Bone marrow aspirate smear — 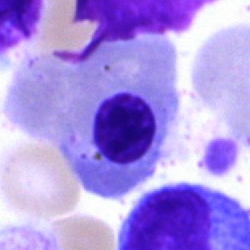Morphology → nucleated red blood cell.